250 by 250 pixels; brightfield, 40× oil-immersion objective; bone marrow aspirate smear: 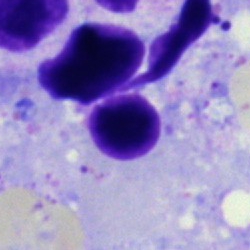 {"cell_type": "artefact"}